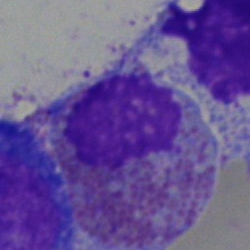

Specimen: bone marrow aspirate smear.
Cell type: eosinophil.
Lineage: myeloid.